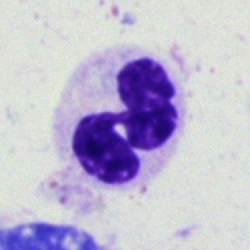
Cell type = segmented neutrophil.